Bone marrow smear; May-Grünwald-Giemsa/Pappenheim stain — 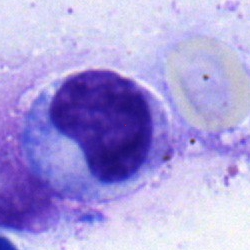

Classification — metamyelocyte.